Bone marrow smear; 250 by 250 pixels: 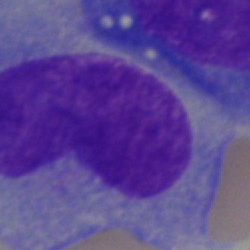 Q: Which cell type is shown here?
A: Blast cell.